Bone marrow smear — 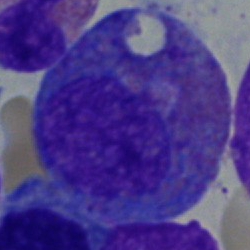 Q: What is shown here?
A: Eosinophil.